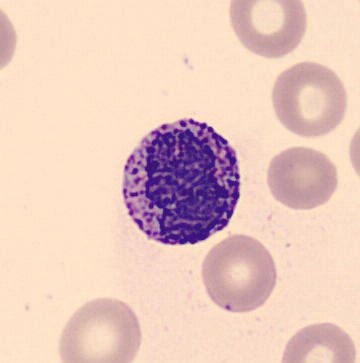
Image: 360×363 px · peripheral blood smear · single-cell crop. The classification is basophil.